Bone marrow smear · cropped around one cell.
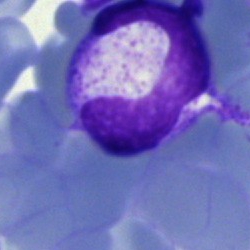 Impression — neutrophil (segmented).